Pappenheim-stained. Bone marrow aspirate smear. 250×250: 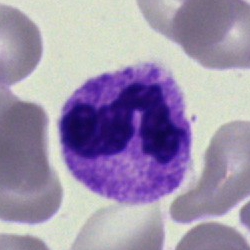

Classification = polymorphonuclear neutrophil.